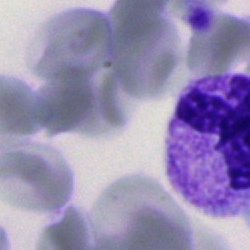{"cell_type": "polymorphonuclear neutrophil"}